Bone marrow smear.
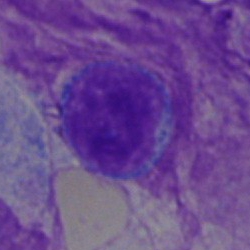 Cell type = lymphocyte.